Bone marrow aspirate smear · brightfield microscopy, 40× oil immersion — 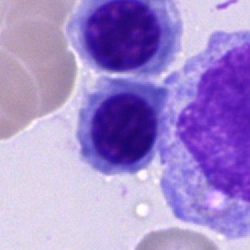 Specimen: bone marrow aspirate smear.
Cell: normoblast.
Lineage: erythroid.